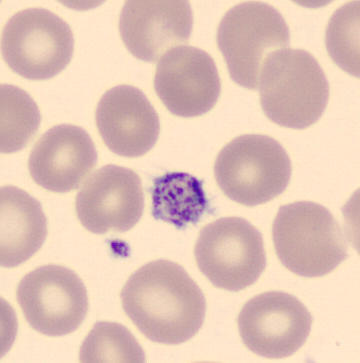

Thrombocyte.

Image: Peripheral blood film · imaged on a CellaVision DM96 analyser.